Brightfield, 40× oil-immersion objective · bone marrow smear
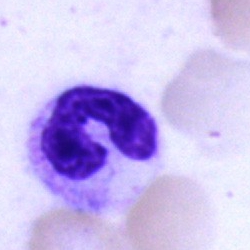{"cell_type": "neutrophil (band)"}